Bone marrow smear; May-Grünwald-Giemsa/Pappenheim stain; field centered on one cell — 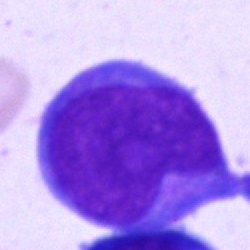
The classification is blast.